Bone marrow smear; single-cell crop
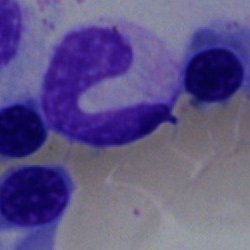
Q: What type of cell is this?
A: Band-form neutrophil.